Bone marrow smear
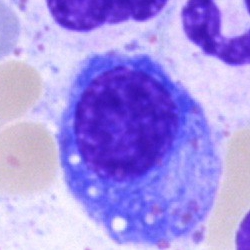{"cell_type": "promyelocyte", "lineage": "myeloid"}